Bone marrow aspirate smear.
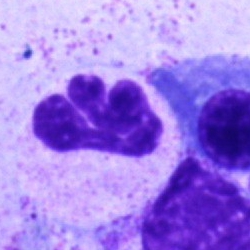Q: What is the morphological classification of this cell?
A: This is a polymorphonuclear neutrophil.